Bone marrow aspirate smear · 250×250 — 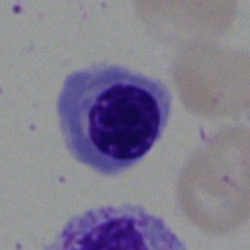 Classification: normoblast.